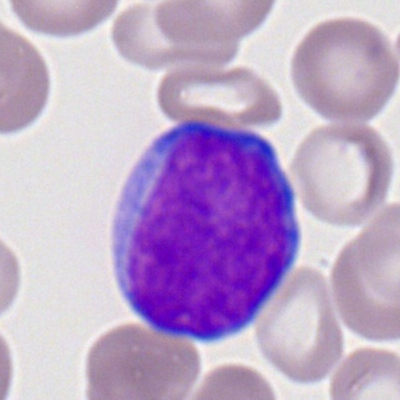Specimen: peripheral blood film.
Classification: myeloblast.